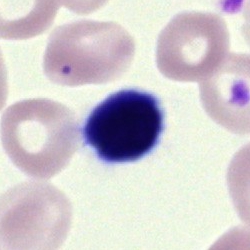

{"cell_type": "artefact"}